Cropped around one cell; bone marrow aspirate smear:
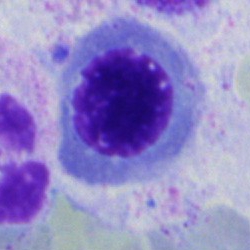Cell = normoblast.